Bone marrow aspirate smear; field centered on one cell; MGG-stained.
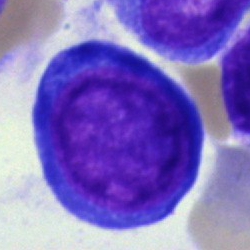
A pronormoblast.